Image size 250×250; bone marrow smear.
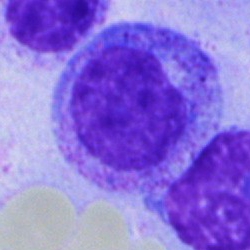

Cell at the center identified as a promyelocyte.